Bone marrow aspirate smear:
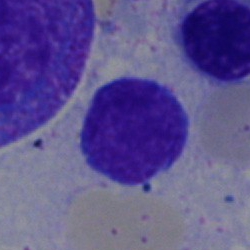 A lymphocyte.